40× objective, oil immersion · bone marrow smear
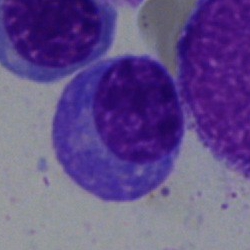Showing a plasma cell.